Single-cell crop · 250×250 px · bone marrow smear.
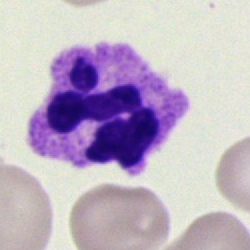

{"cell_type": "neutrophil (segmented)", "lineage": "myeloid"}